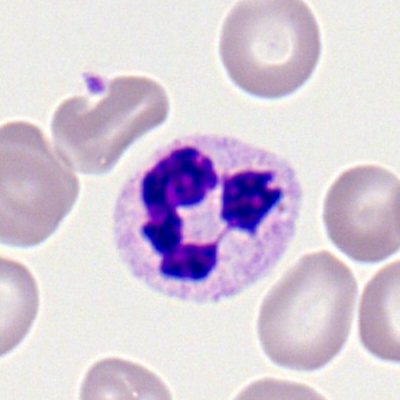
This is a neutrophil (segmented).